Single-cell crop · 250×250 · bone marrow aspirate smear
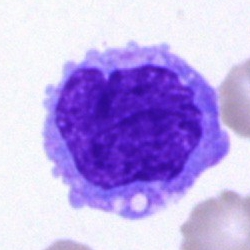 Monocyte.